Bone marrow aspirate smear; May-Grünwald-Giemsa/Pappenheim stain — 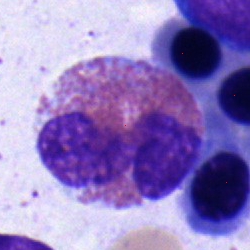Q: What is shown here?
A: Eosinophilic granulocyte.